Bone marrow aspirate smear:
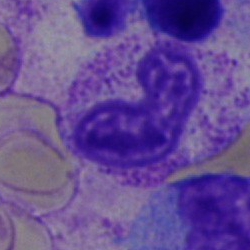

Q: What type of cell is this?
A: A stab cell.